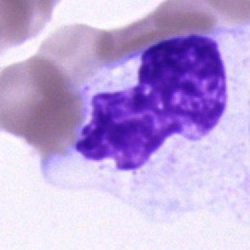 Morphology — unidentifiable cell.